Bone marrow smear. May-Grünwald-Giemsa/Pappenheim stain. Brightfield, 40× oil-immersion objective — 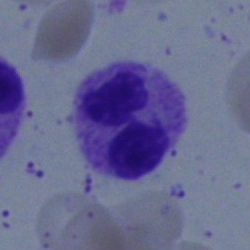{"cell_type": "segmented neutrophil", "lineage": "myeloid"}